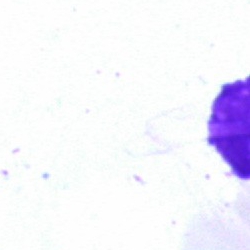Morphological class: artifact.